Field centered on one cell. Bone marrow smear:
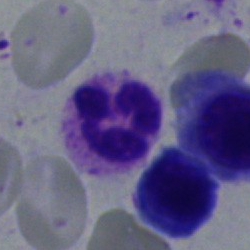

{"cell_type": "neutrophil (segmented)", "lineage": "myeloid"}